Cropped around one cell; bone marrow aspirate smear
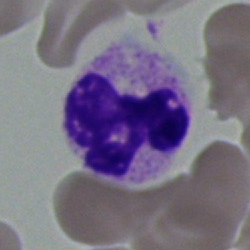

Q: What is shown here?
A: It is a neutrophil (segmented).